Brightfield, 40× oil-immersion objective; bone marrow aspirate smear: 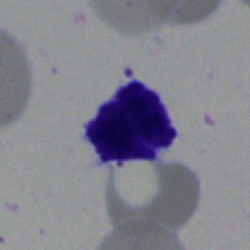 Specimen: bone marrow smear.
Morphological class: lymphocyte.